100× oil immersion, 14.14 px/µm. Peripheral blood smear:
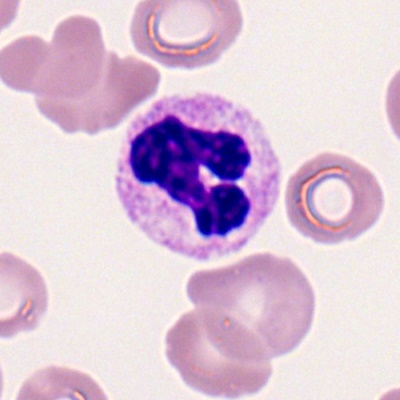

Q: What is the morphological classification of this cell?
A: It is a segmented neutrophil.